Bone marrow smear. Brightfield, 40× oil-immersion objective — 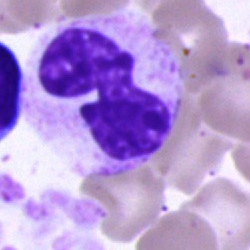Cell = eosinophil.